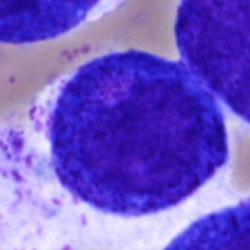 This is a progranulocyte.